Bone marrow aspirate smear; Pappenheim-stained: 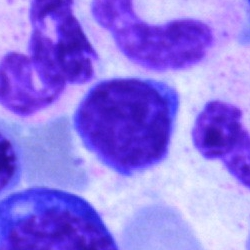

Morphological class = lymphocyte.